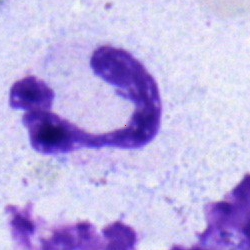

Bone marrow aspirate smear, cell at the center — segmented neutrophil.